250×250 · Pappenheim-stained · bone marrow smear: 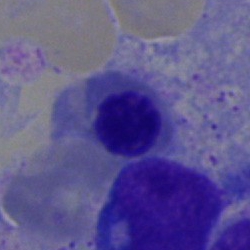
{"cell_type": "nucleated red blood cell", "lineage": "erythroid"}